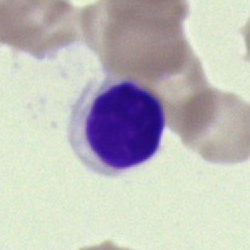Q: What type of cell is this?
A: This is a lymphocyte.